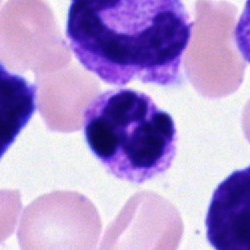
Single-cell crop from a bone marrow smear: segmented neutrophil.